Pappenheim-stained; bone marrow smear: 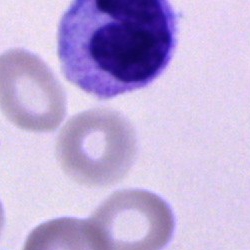Unidentifiable cell.